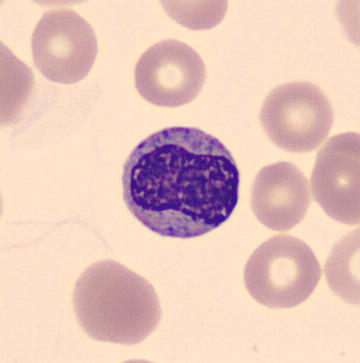Specimen: peripheral blood smear.
Morphological class: metamyelocyte.